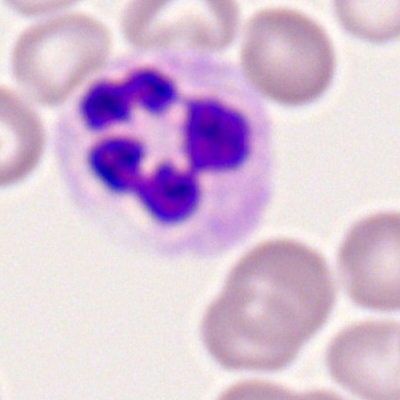Cell at the center identified as a neutrophil (segmented).